40× objective, oil immersion. Bone marrow aspirate smear. Image size 250×250:
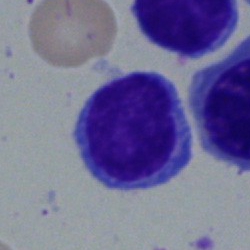
This is a lymphocyte.